Bone marrow smear.
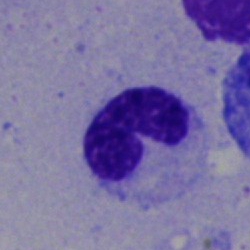
Q: Which cell type is shown here?
A: Segmented neutrophil.